Bone marrow aspirate smear: 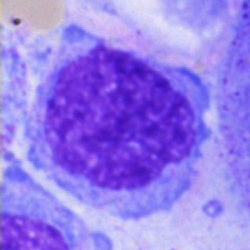Blast cell.